Bone marrow smear · brightfield, 40× oil-immersion objective · cropped around one cell: 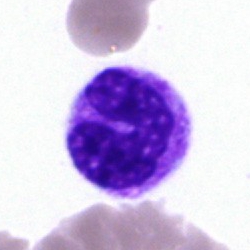 The cell type is polymorphonuclear neutrophil.